Bone marrow smear: 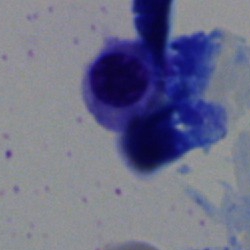 Q: Which cell type is shown here?
A: This is a normoblast.